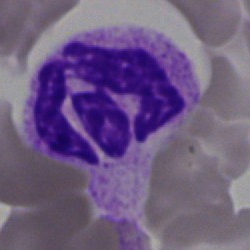 Neutrophil (segmented).